Peripheral blood film: 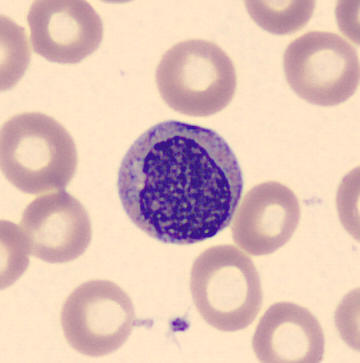
Q: What is shown here?
A: It is a myelocyte.